Bone marrow aspirate smear — 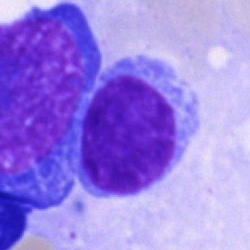

Lymphocyte.